Bone marrow aspirate smear. 40× oil immersion.
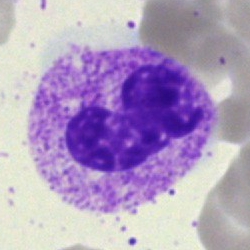The morphological class is stab cell.